Peripheral blood smear; Romanowsky-type stain
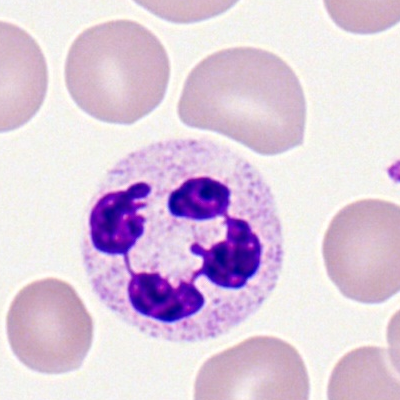 Cell at the center identified as a segmented neutrophil.